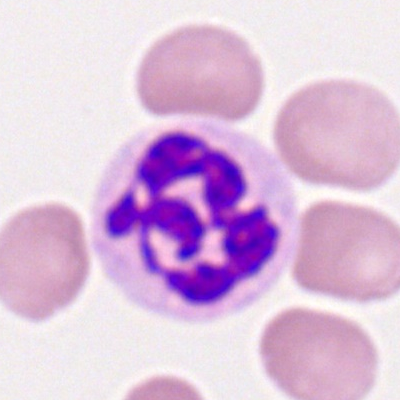
Specimen: peripheral blood smear.
Classification: polymorphonuclear neutrophil.